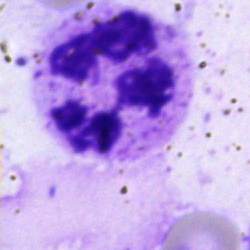
Morphology → segmented neutrophil.